Bone marrow aspirate smear — 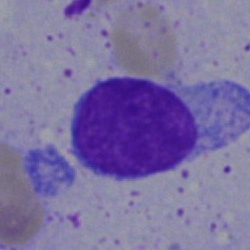
This is a lymphocyte.